Bone marrow aspirate smear: 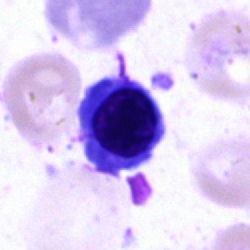 Morphology — nucleated red blood cell.